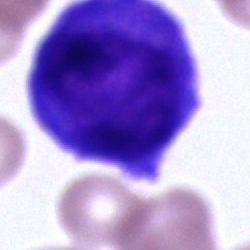 Single-cell crop from a bone marrow smear: unidentifiable cell.